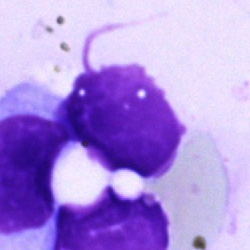

Morphological class — artefact.